250 by 250 pixels; bone marrow smear: 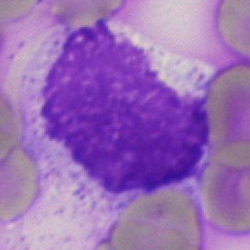Showing an artefact.